Bone marrow aspirate smear.
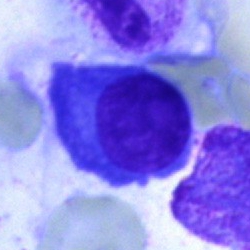

Specimen: bone marrow aspirate smear.
Morphological class: plasma cell.
Lineage: lymphoid.